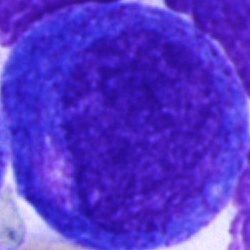 Bone marrow aspirate smear, cell at the center — progranulocyte.